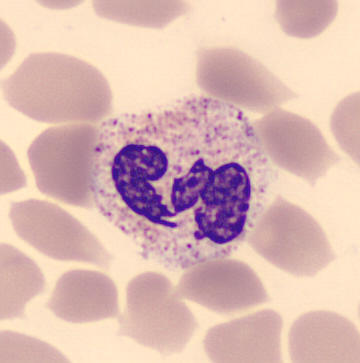Preparation: Imaged on a CellaVision DM96 analyser; peripheral blood film.

Showing a polymorphonuclear neutrophil.